Bone marrow smear: 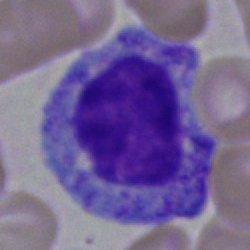 Classification: myelocyte.